Bone marrow aspirate smear — 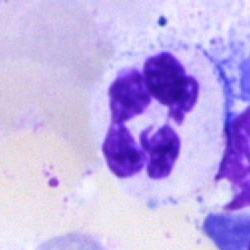Morphology → segmented neutrophil.